Bone marrow smear:
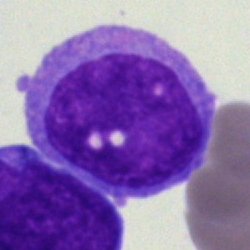
Morphological class — blast.